Bone marrow smear: 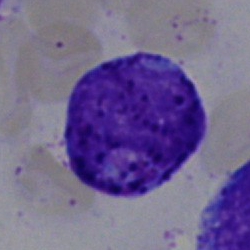Cell type = basophil.